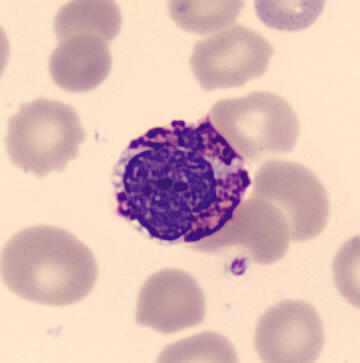
Classification: basophilic granulocyte. Acquisition: Peripheral blood smear.